May-Grünwald-Giemsa/Pappenheim stain; bone marrow aspirate smear; cropped around one cell: 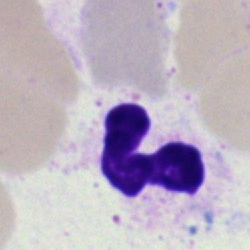
Q: What is shown here?
A: A segmented neutrophil.